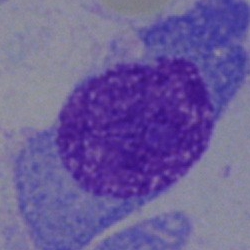Morphological class = plasma cell.